250×250 px · bone marrow smear:
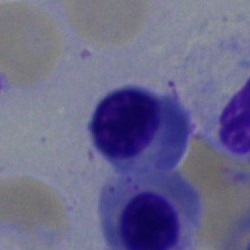
Nucleated red blood cell.